Bone marrow smear:
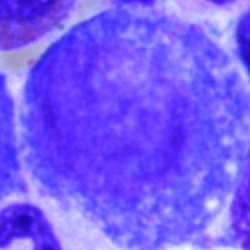

Specimen: bone marrow smear.
Morphological class: promyelocyte.